MGG-stained · 40× oil immersion · bone marrow smear
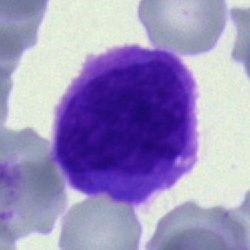Showing an artefact.